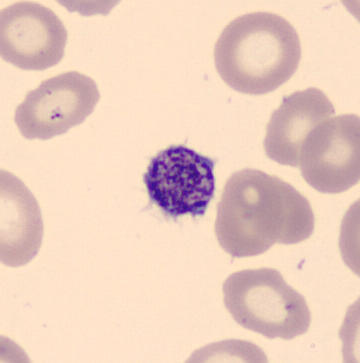 Impression — thrombocyte.